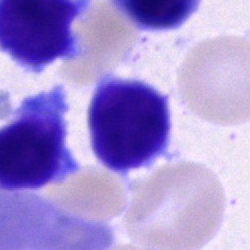 The cell shown is a lymphocyte.